40× objective, oil immersion · bone marrow smear · May-Grünwald-Giemsa stain:
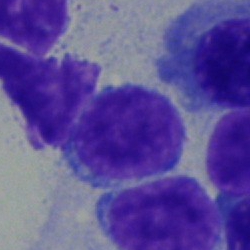Q: What is shown here?
A: A lymphocyte.